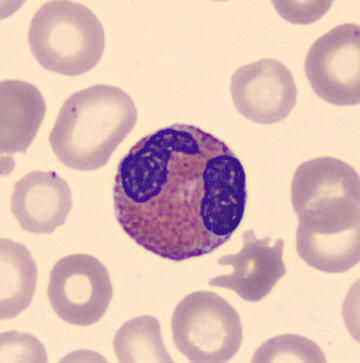

Morphological class = eosinophil.